Bone marrow aspirate smear: 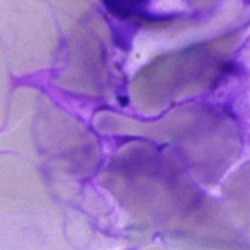Cell at the center identified as an artifact.